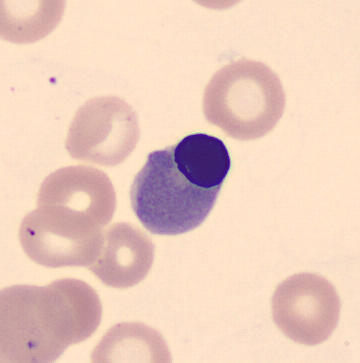

Normoblast.
Image: Peripheral blood smear.